Peripheral blood film; 100× oil immersion; 400×400
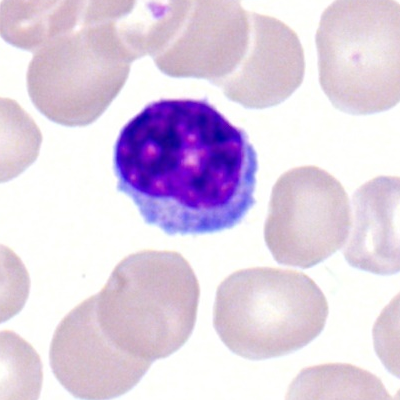

Q: What is the morphological classification of this cell?
A: Lymphocyte.